Peripheral blood film.
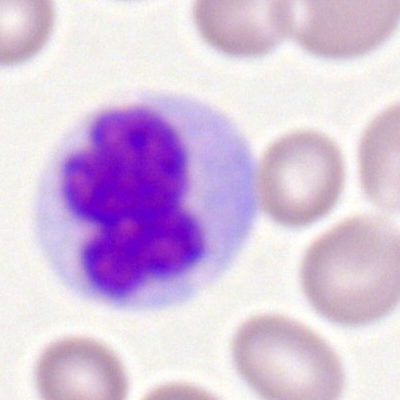

The cell is monocyte.